May Grünwald-Giemsa stain · peripheral blood film:
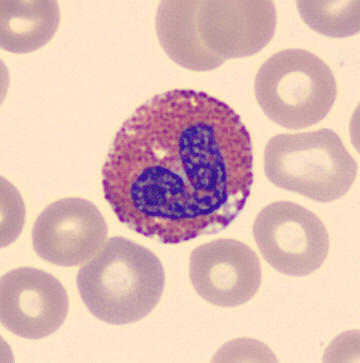
Specimen: peripheral blood smear.
Cell type: eosinophil.